Cropped around one cell. Bone marrow aspirate smear. May-Grünwald-Giemsa/Pappenheim stain:
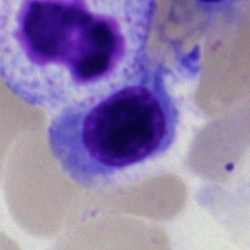
Classification: erythroblast.